Bone marrow aspirate smear.
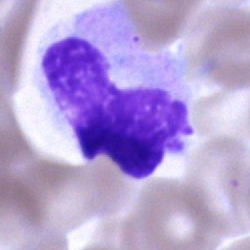An artefact.